Bone marrow smear — 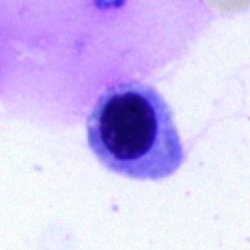

Cell type — nucleated red cell.